Bone marrow aspirate smear. May-Grünwald-Giemsa stain
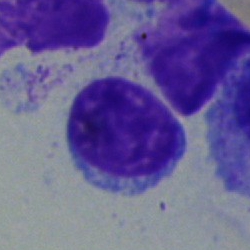Cell type — lymphocyte.